Bone marrow aspirate smear. Brightfield, 40× oil-immersion objective — 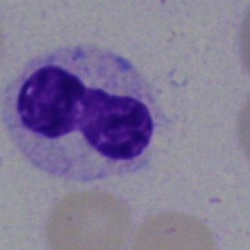 Specimen: bone marrow smear.
Cell type: polymorphonuclear neutrophil.